Cropped around one cell. Brightfield microscopy, 40× oil immersion. Bone marrow smear:
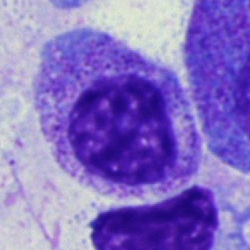Morphology consistent with a progranulocyte.